Peripheral blood smear: 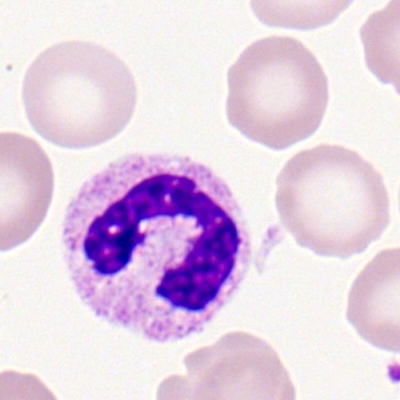

A neutrophil (segmented).